MGG-stained · peripheral blood film — 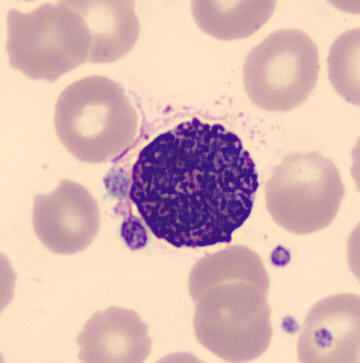
Morphological class: basophil.